Bone marrow smear:
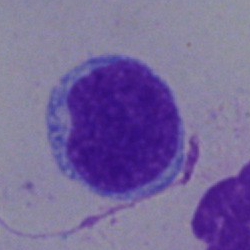 Morphology → lymphocyte.